Image size 250×250 · bone marrow aspirate smear.
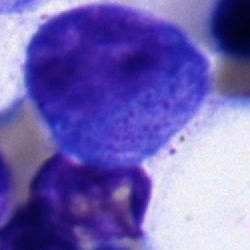

Specimen: bone marrow aspirate smear.
Cell type: promyelocyte.
Lineage: myeloid.